Bone marrow smear
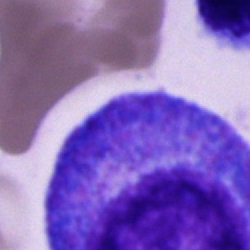 Cell at the center identified as a promyelocyte.